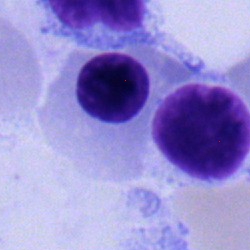Bone marrow smear showing a nucleated red cell.